Bone marrow smear · field centered on one cell · 250 by 250 pixels: 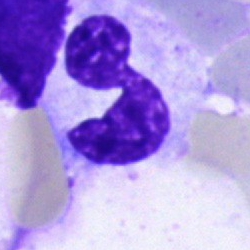

Morphology consistent with a neutrophil (segmented).